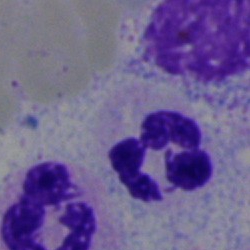 A segmented neutrophil on a bone marrow smear.